Bone marrow aspirate smear. May-Grünwald-Giemsa stain
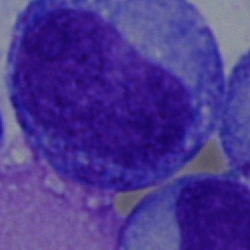

Morphology consistent with a promyelocyte.